Bone marrow smear
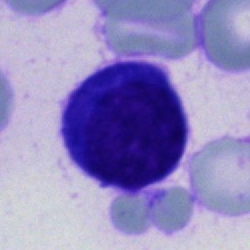

Impression — unidentifiable cell.